Single-cell crop · bone marrow smear.
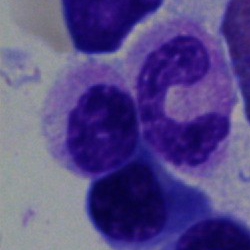
Q: Which cell type is shown here?
A: Neutrophil (segmented).